40× oil immersion · bone marrow aspirate smear — 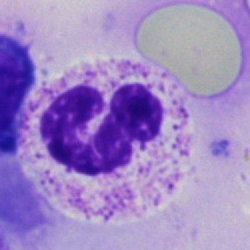
Impression → segmented neutrophil.